Bone marrow smear; cell of interest centered in the field:
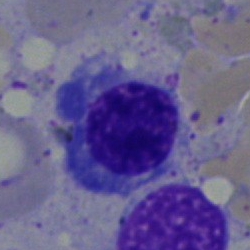
Morphology consistent with an erythroblast.